Image size 250×250; bone marrow smear: 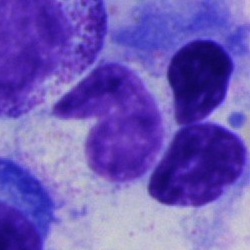

Showing a metamyelocyte.